Bone marrow aspirate smear — 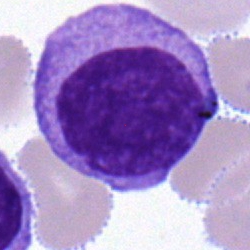The cell shown is a lymphocyte.